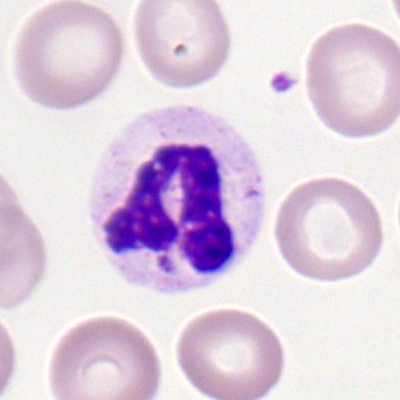
Cell type: polymorphonuclear neutrophil.